250 by 250 pixels · Pappenheim-stained · bone marrow smear — 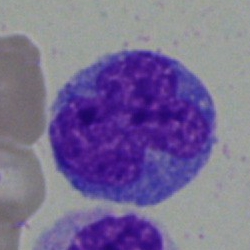

Q: What type of cell is this?
A: A blast cell.